Bone marrow smear: 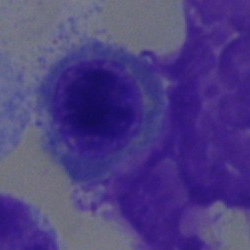 Morphology — normoblast.